Bone marrow smear — 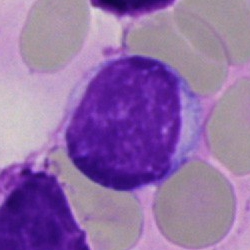
Specimen: bone marrow smear.
Cell type: lymphocyte.